Bone marrow aspirate smear. Pappenheim-stained — 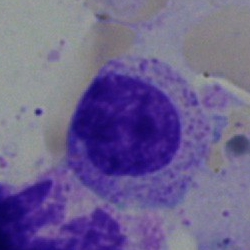Specimen: bone marrow aspirate smear.
Cell type: myelocyte.
Lineage: myeloid.